Brightfield microscopy, 40× oil immersion. Bone marrow smear. Single-cell crop
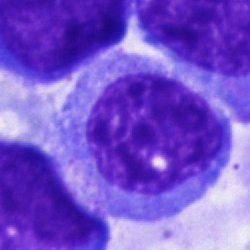 An unidentifiable cell.